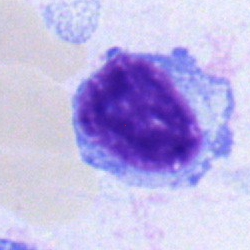
Q: Identify the cell.
A: It is a lymphocyte.